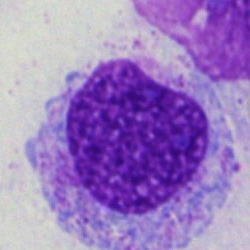

Morphological class — myelocyte.